Bone marrow aspirate smear:
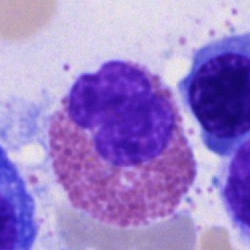The cell type is eosinophilic granulocyte.